Bone marrow smear:
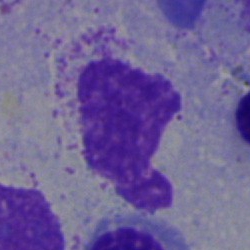

An artefact.